Bone marrow smear; 40× oil immersion — 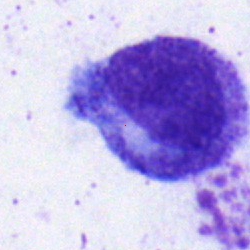Cell = myelocyte.